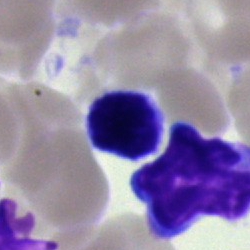 Morphological class: lymphocyte.